Bone marrow aspirate smear:
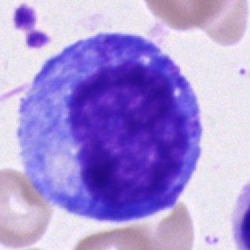

Morphology consistent with a progranulocyte.